Peripheral blood film — 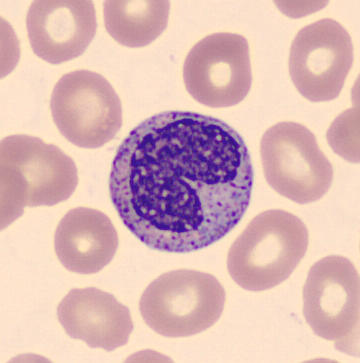 Morphological class: metamyelocyte.